Bone marrow smear; cell of interest centered in the field: 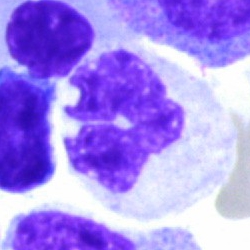A segmented neutrophil.